Bone marrow aspirate smear. Cell of interest centered in the field
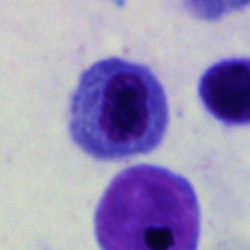 This is a nucleated red cell.